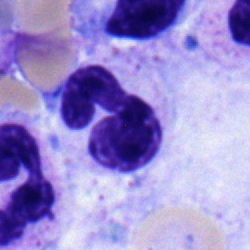{"cell_type": "neutrophil (segmented)", "lineage": "myeloid"}